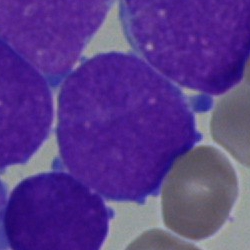 A blast.